Bone marrow aspirate smear: 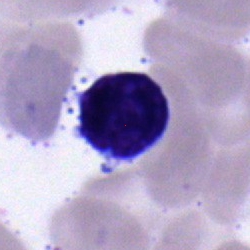

Lymphocyte.